Image size 250×250; bone marrow smear:
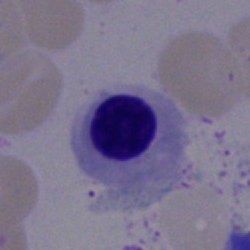
Impression → nucleated red cell.